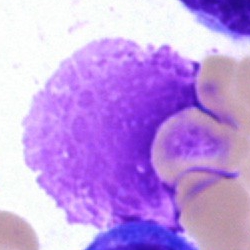
Q: What is shown here?
A: This is an artifact.